Peripheral blood film — 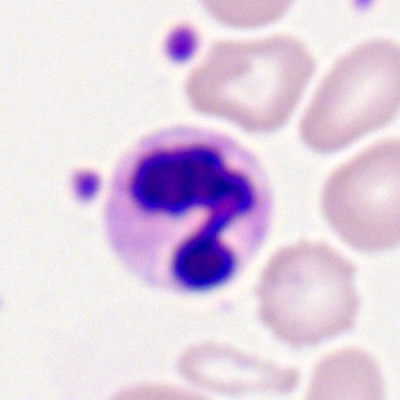
Specimen: peripheral blood film.
Classification: polymorphonuclear neutrophil.